Bone marrow aspirate smear; brightfield microscopy, 40× oil immersion; cropped around one cell.
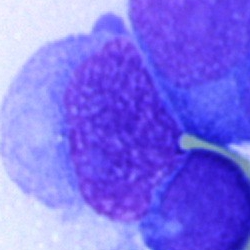 Cell type — blast.